250×250; bone marrow smear.
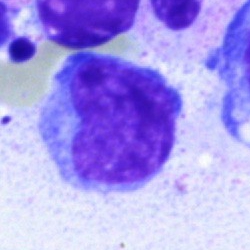
This is a lymphocyte.